Peripheral blood smear — 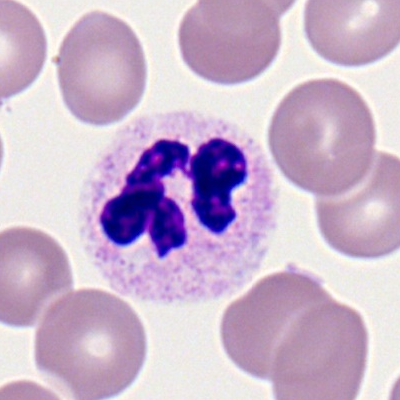 Cell type — neutrophil (segmented).